Pappenheim-stained · bone marrow smear: 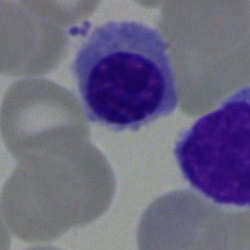This is an erythroblast.